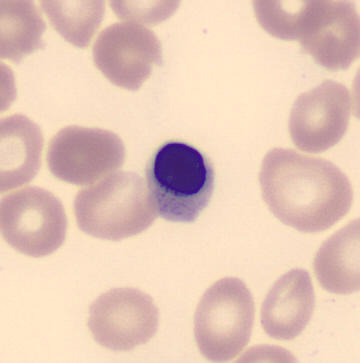Impression → normoblast.